Bone marrow aspirate smear.
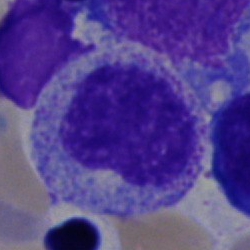

Showing a metamyelocyte.